250×250 · bone marrow smear
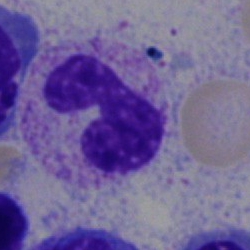
Cell: segmented neutrophil.